Bone marrow aspirate smear: 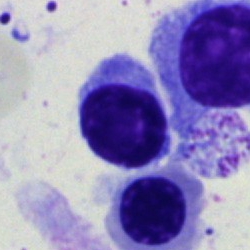Q: What type of cell is this?
A: A lymphocyte.